Bone marrow aspirate smear:
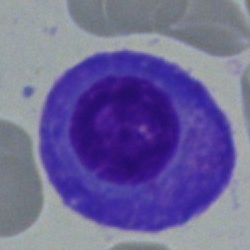 A plasmacyte.